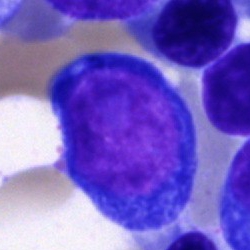

Classification — pronormoblast.